40× objective, oil immersion · bone marrow aspirate smear.
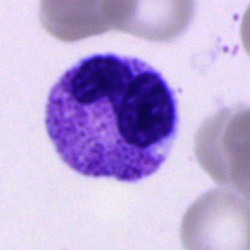 Q: What is shown here?
A: A polymorphonuclear neutrophil.